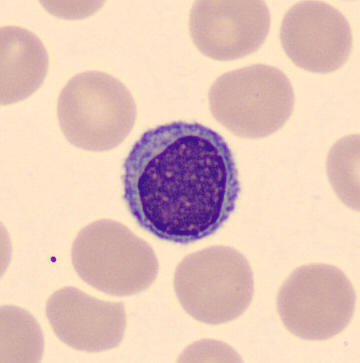 Peripheral blood film.
Morphology consistent with a lymphocyte.